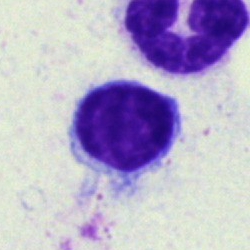Cell: lymphocyte.